Bone marrow smear — 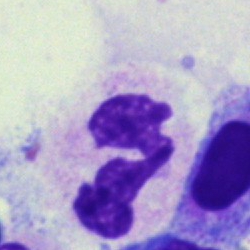 Specimen: bone marrow smear.
Morphological class: segmented neutrophil.
Lineage: myeloid.